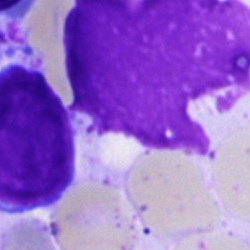
Cell at the center identified as an artifact.